Bone marrow aspirate smear
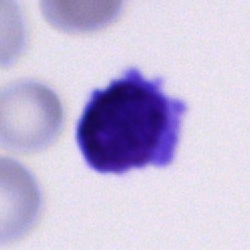

Q: Identify the cell.
A: Unidentifiable cell.